Bone marrow aspirate smear
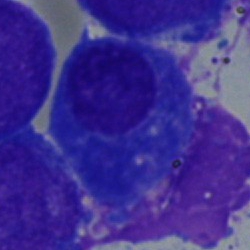 A plasmacyte.